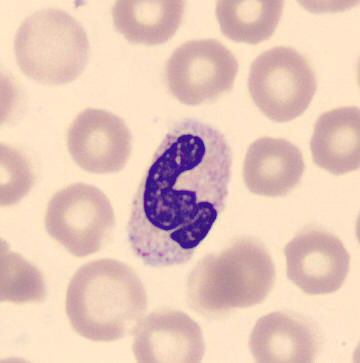Q: Identify the cell.
A: A band neutrophil.